Peripheral blood film · single-cell crop · 400×400 — 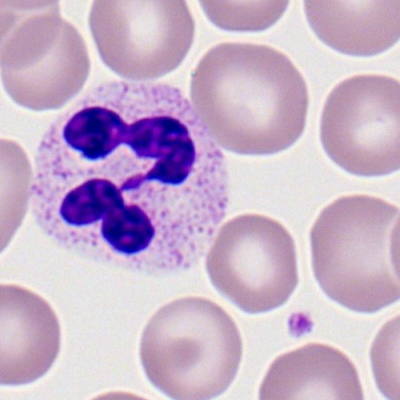
Morphological class = polymorphonuclear neutrophil.